250 by 250 pixels · bone marrow aspirate smear — 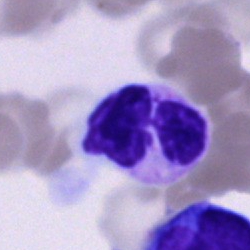
Classification: segmented neutrophil.